Romanowsky stain; peripheral blood smear; cell of interest centered in the field
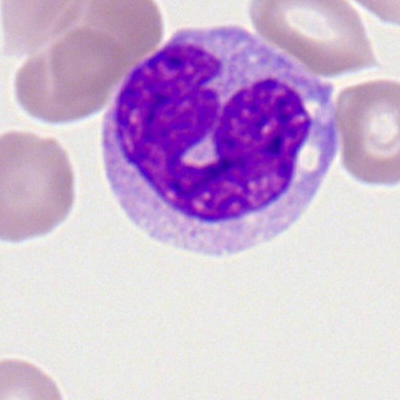
Q: Identify the cell.
A: Monocyte.